Bone marrow smear.
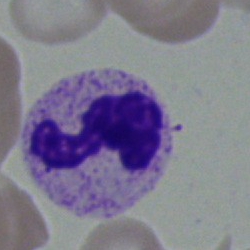The cell type is polymorphonuclear neutrophil.